Bone marrow smear — 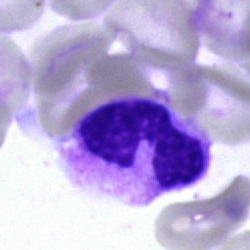
Q: Which cell type is shown here?
A: A band neutrophil.